Bone marrow smear. Single-cell crop.
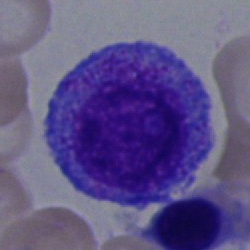
Cell type — promyelocyte.